Cropped around one cell; peripheral blood smear:
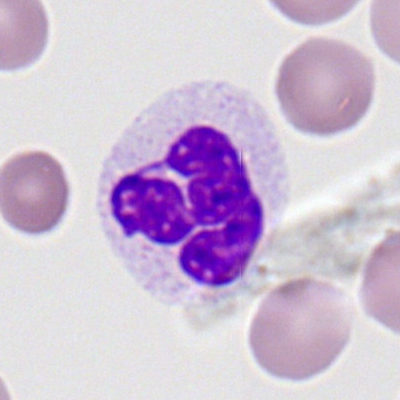 Showing a neutrophil (segmented).